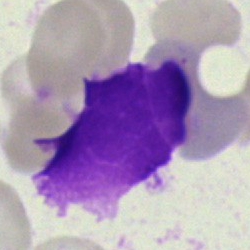
Morphology — artefact.